400 by 400 pixels; peripheral blood film: 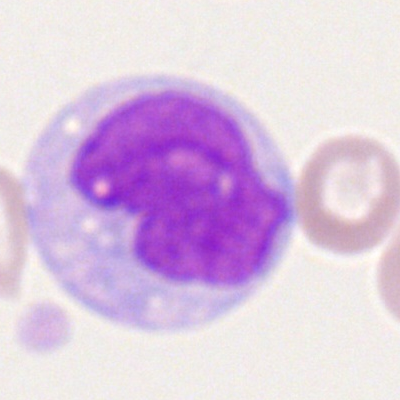
Classification — monocyte.